Bone marrow smear: 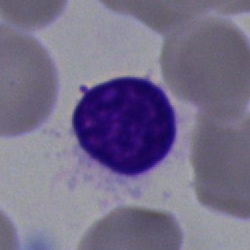 Q: What type of cell is this?
A: Lymphocyte.